May-Grünwald-Giemsa/Pappenheim stain · bone marrow smear — 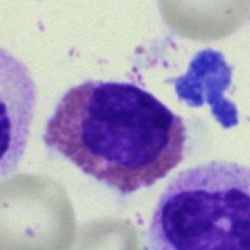
Q: What is the morphological classification of this cell?
A: It is an eosinophil.